Cell of interest centered in the field · peripheral blood smear — 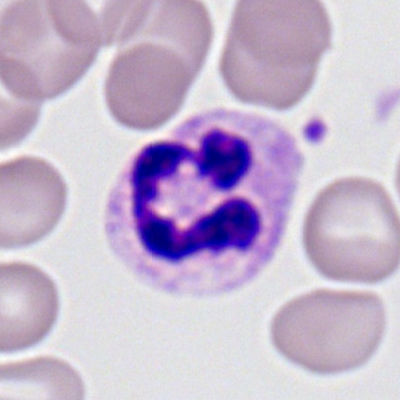The cell is polymorphonuclear neutrophil.